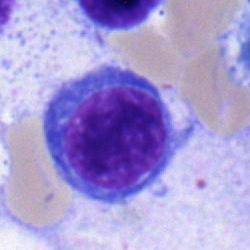

The morphological class is lymphocyte.